Bone marrow aspirate smear.
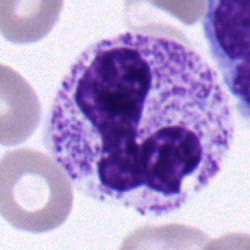 Showing a neutrophil (segmented).